Bone marrow aspirate smear
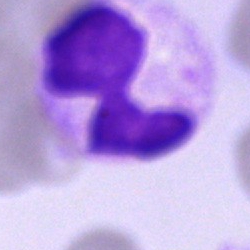 Q: What is shown here?
A: This is an artifact.